Bone marrow smear. 250×250.
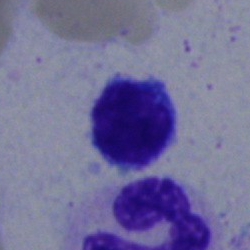
The cell shown is a lymphocyte.